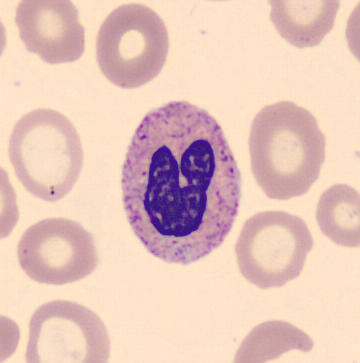
Cell type: neutrophil (band). Peripheral blood film.